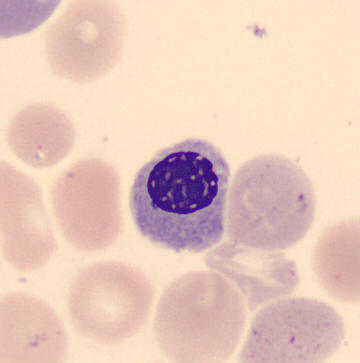
Specimen: peripheral blood smear.
Classification: nucleated red blood cell.